Bone marrow smear: 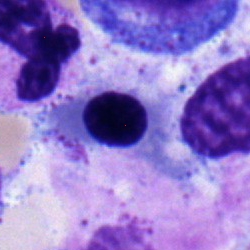 The cell is nucleated red blood cell.